Brightfield, 40× oil-immersion objective · May-Grünwald-Giemsa stain · bone marrow aspirate smear.
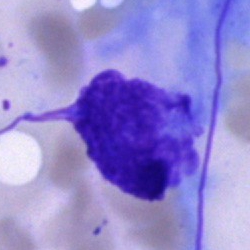 Cell — artifact.